Bone marrow smear — 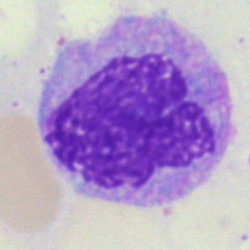 Q: Which cell type is shown here?
A: A monocyte.